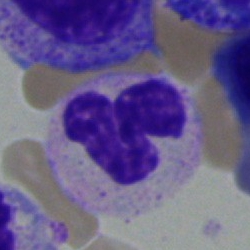Q: Identify the cell.
A: A polymorphonuclear neutrophil.